Peripheral blood film
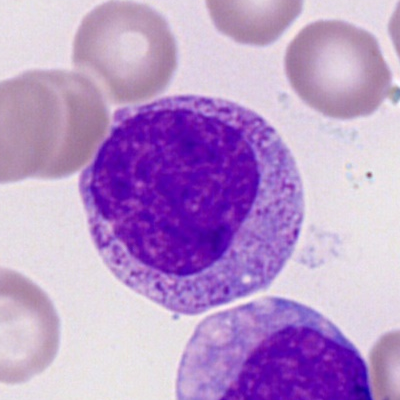 Classification = myelocyte.